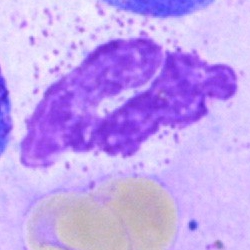 Q: What type of cell is this?
A: This is a neutrophil (segmented).